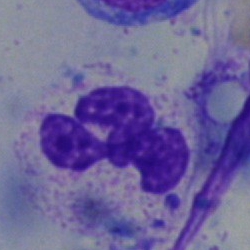Q: Which cell type is shown here?
A: Polymorphonuclear neutrophil.